Cell of interest centered in the field. 250×250 px. Bone marrow smear
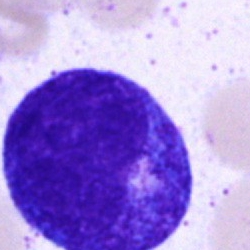

Cell: progranulocyte.